May-Grünwald-Giemsa stain · bone marrow smear
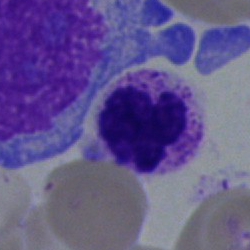 Morphological class — polymorphonuclear neutrophil.